Peripheral blood smear: 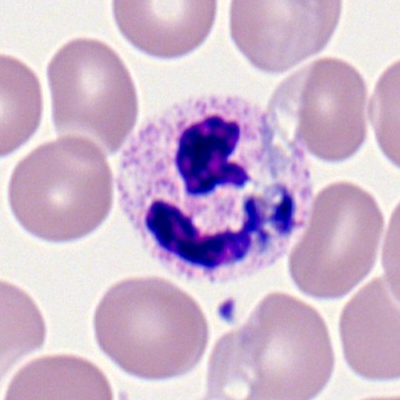
A segmented neutrophil.